Bone marrow smear: 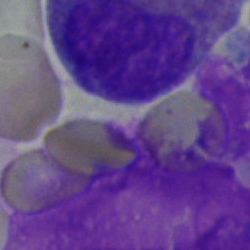
An artefact.